Cell of interest centered in the field. Bone marrow aspirate smear — 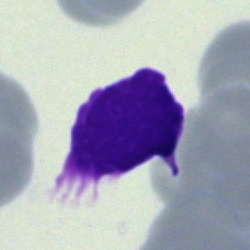

Cell type — artefact.